Bone marrow aspirate smear
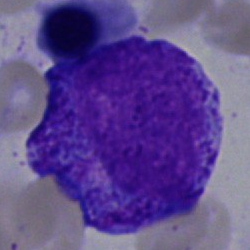

Cell = progranulocyte.